Pappenheim-stained. Bone marrow aspirate smear — 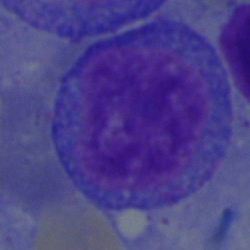{"cell_type": "blast cell"}